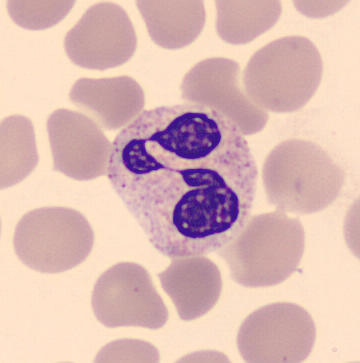 Cell type: segmented neutrophil. Preparation: Peripheral blood film.